Bone marrow aspirate smear
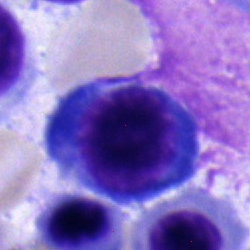Q: Identify the cell.
A: Erythroblast.